Bone marrow smear. 250×250. Field centered on one cell:
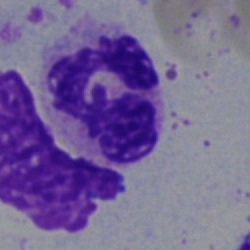 Classification: polymorphonuclear neutrophil.